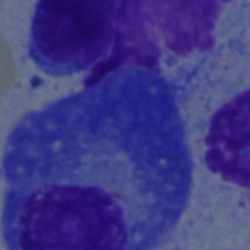
Classification = plasma cell.